MGG-stained; bone marrow aspirate smear.
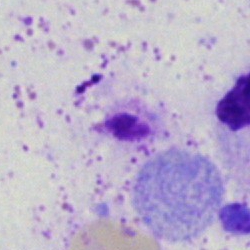

Q: What is shown here?
A: Artifact.